Peripheral blood smear
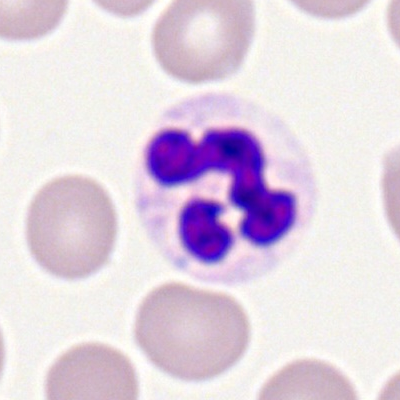
{"cell_type": "segmented neutrophil"}